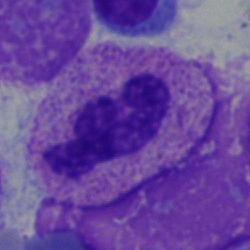

Q: Which cell type is shown here?
A: A segmented neutrophil.